Field centered on one cell; peripheral blood film: 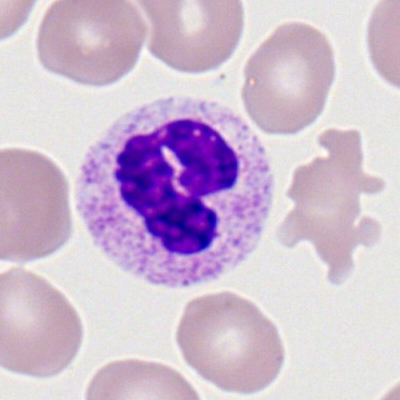

Morphology — segmented neutrophil.